Cell of interest centered in the field · bone marrow aspirate smear
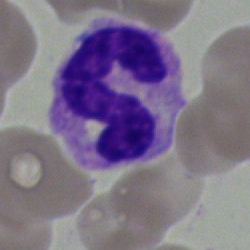 Q: What is shown here?
A: This is a stab cell.